Bone marrow aspirate smear. Pappenheim-stained — 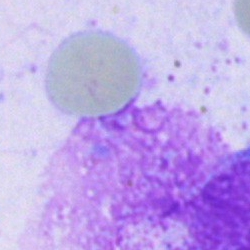

Artefact.